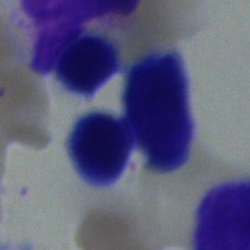

{"cell_type": "lymphocyte", "lineage": "lymphoid"}